Brightfield microscopy, 40× oil immersion · May-Grünwald-Giemsa/Pappenheim stain · bone marrow aspirate smear.
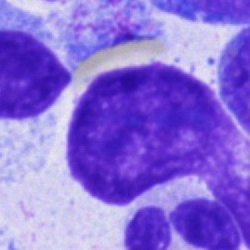
Morphological class: artifact.